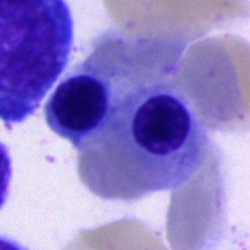The cell type is nucleated red cell.